100× objective, oil immersion. Peripheral blood smear:
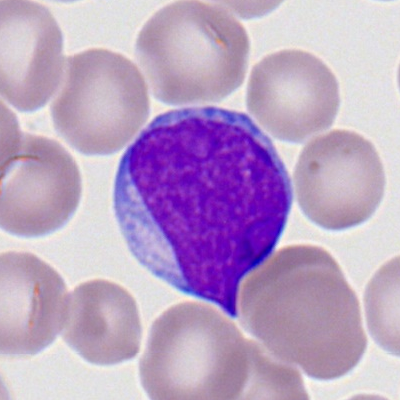

The morphological class is myeloid blast.